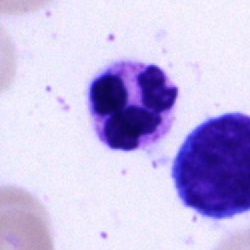Q: What is the morphological classification of this cell?
A: A segmented neutrophil.